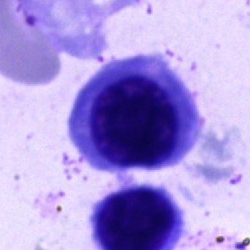
Cell type = erythroblast.